Cropped around one cell; bone marrow aspirate smear.
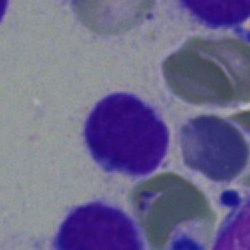

The cell is lymphocyte.